Image size 250×250 · bone marrow aspirate smear:
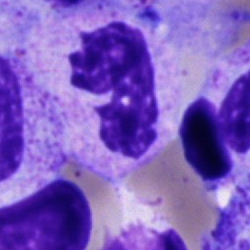Specimen: bone marrow smear.
Morphological class: polymorphonuclear neutrophil.